Bone marrow smear:
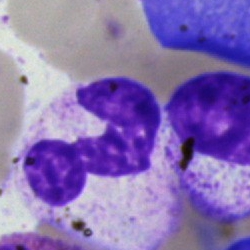 The cell is neutrophil (segmented).